Bone marrow smear.
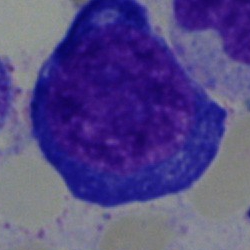 Cell type — proerythroblast.